May-Grünwald-Giemsa stain · cropped around one cell · bone marrow smear: 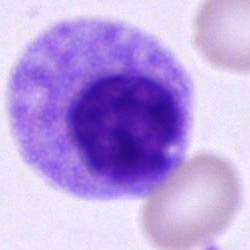Showing a myelocyte.